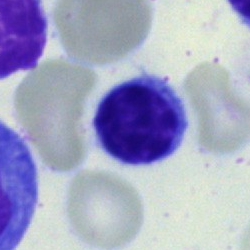 Impression → lymphocyte.